Peripheral blood film: 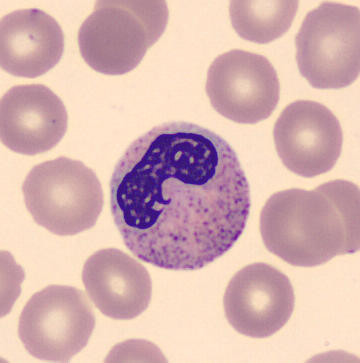
The morphological class is stab cell.